Bone marrow aspirate smear.
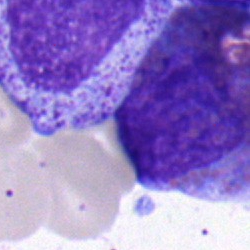 Cell at the center identified as an eosinophil.